Field centered on one cell; bone marrow smear — 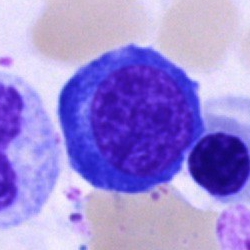

This is a nucleated red cell.